40× objective, oil immersion. May-Grünwald-Giemsa/Pappenheim stain. Bone marrow aspirate smear:
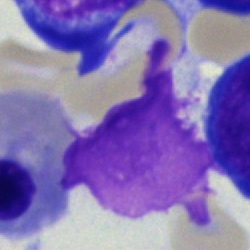

Morphology consistent with an artefact.